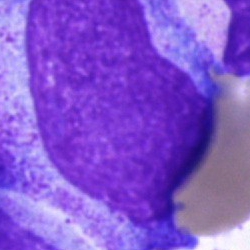Showing a progranulocyte.